Peripheral blood smear; single-cell crop; 400 by 400 pixels: 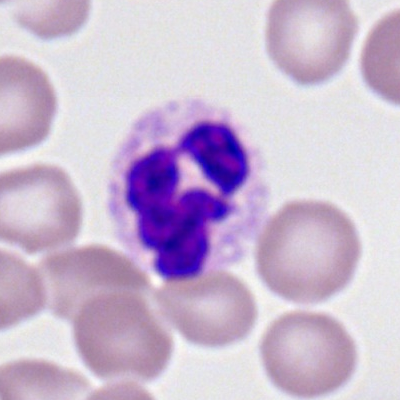Classification: polymorphonuclear neutrophil.